May-Grünwald-Giemsa stain · bone marrow smear: 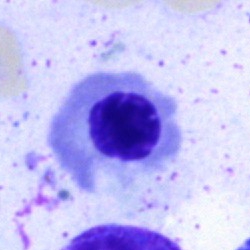 Cell type: normoblast.